Bone marrow smear — 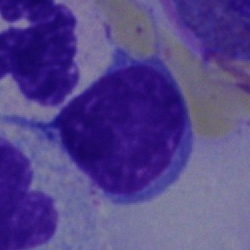
Q: Which cell type is shown here?
A: Lymphocyte.